Peripheral blood smear; Romanowsky-type stain — 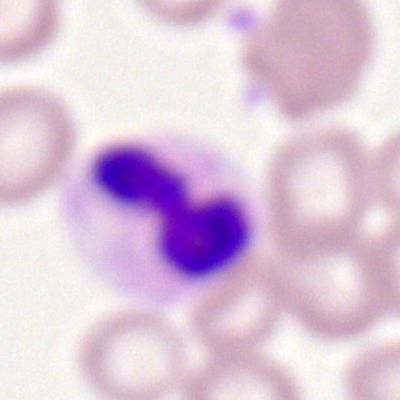

Cell type — segmented neutrophil.